Bone marrow aspirate smear:
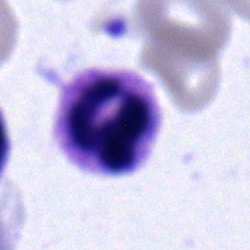{"cell_type": "neutrophil (segmented)", "lineage": "myeloid"}